Peripheral blood film:
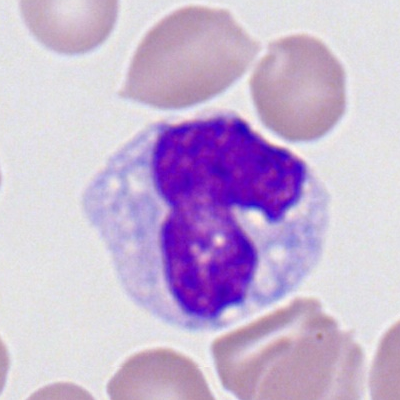
Monocyte.